Bone marrow aspirate smear; image size 250×250
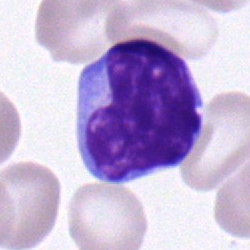 The cell is lymphocyte.